Pappenheim-stained; brightfield, 40× oil-immersion objective; bone marrow smear:
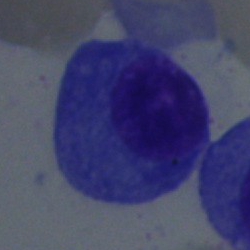
Impression — plasmacyte.